Brightfield, 40× oil-immersion objective. Bone marrow aspirate smear:
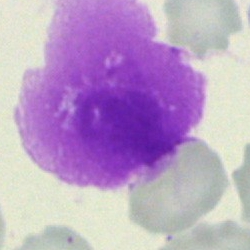

This is an artefact.